Cropped around one cell · 250 by 250 pixels · bone marrow smear
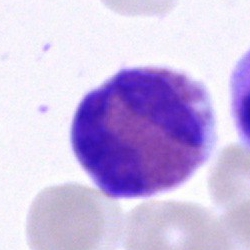 This is an eosinophilic granulocyte.